Peripheral blood film · M8 digital microscope (Precipoint), 100× oil immersion · Romanowsky-stained: 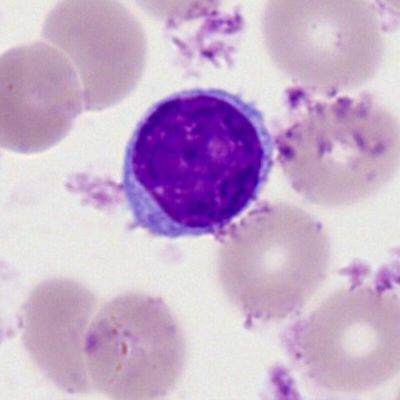
Cell: typical lymphocyte.